Bone marrow smear. Pappenheim-stained — 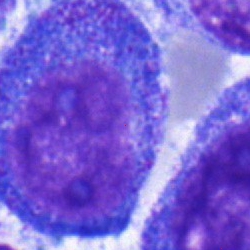

Cell type = progranulocyte.